Bone marrow smear; 250×250 — 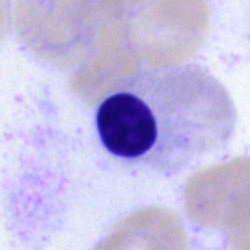

Cell = normoblast.